Bone marrow smear.
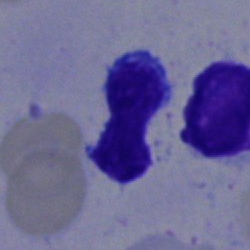

Cell type — lymphocyte.